Bone marrow aspirate smear: 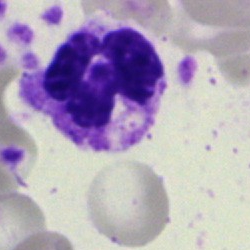 This is a segmented neutrophil.